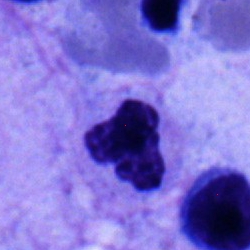Q: What is shown here?
A: Segmented neutrophil.